250 by 250 pixels · 40× oil immersion · bone marrow aspirate smear:
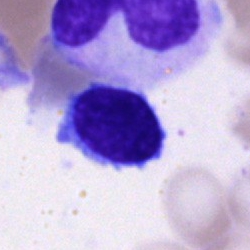

The cell type is lymphocyte.